Bone marrow aspirate smear
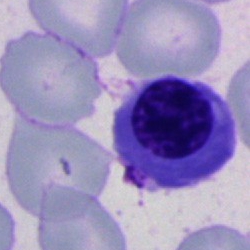 A nucleated red cell.